Brightfield microscopy, 40× oil immersion. Bone marrow smear. Single-cell crop:
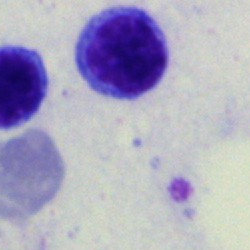
The morphological class is lymphocyte.